Bone marrow smear. 250 by 250 pixels:
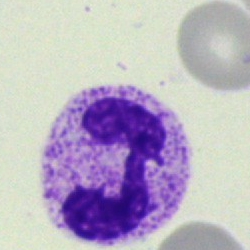Q: What is shown here?
A: This is a segmented neutrophil.